Bone marrow smear — 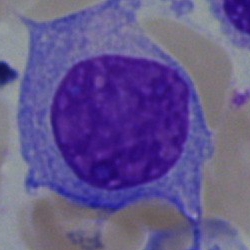A plasmacyte.